Bone marrow smear — 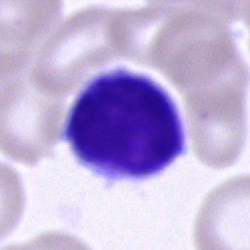 Q: What is shown here?
A: A lymphocyte.